Bone marrow aspirate smear:
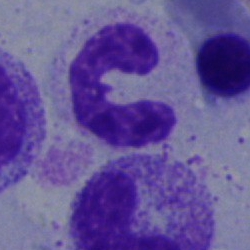
This is a neutrophil (segmented).